Bone marrow smear
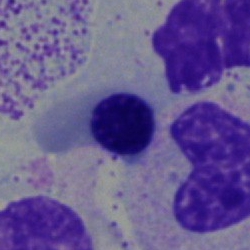 Morphology — erythroblast.